Romanowsky stain; peripheral blood film — 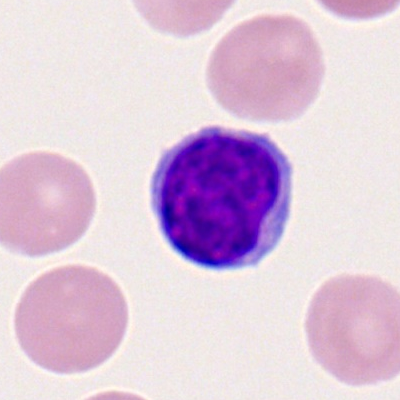

Cell at the center identified as a lymphocyte.